Bone marrow aspirate smear.
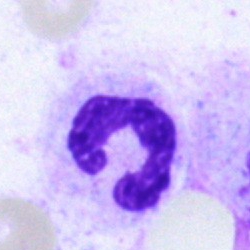
Morphology consistent with a polymorphonuclear neutrophil.